Bone marrow aspirate smear; image size 250×250.
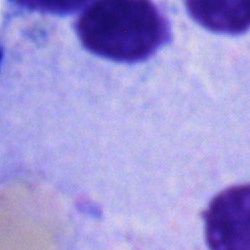 The classification is lymphocyte.